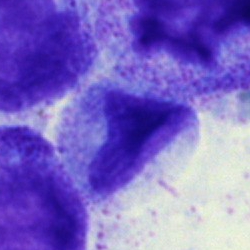 The morphological class is monocyte.